Brightfield, 40× oil-immersion objective. MGG-stained. Bone marrow smear:
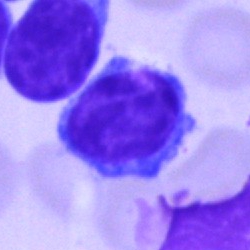

Specimen: bone marrow smear.
Morphological class: lymphocyte.
Lineage: lymphoid.